Single-cell crop · bone marrow smear · 40× objective, oil immersion — 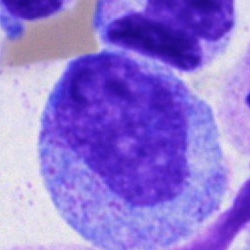
Cell — promyelocyte.